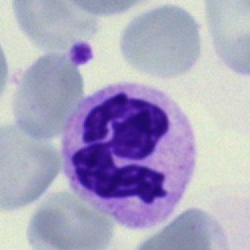

Bone marrow aspirate smear, cell at the center — segmented neutrophil.